250×250 px. Bone marrow smear.
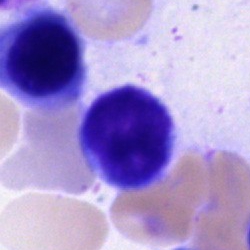 Morphological class = lymphocyte.